Cropped around one cell; 40× objective, oil immersion; bone marrow aspirate smear:
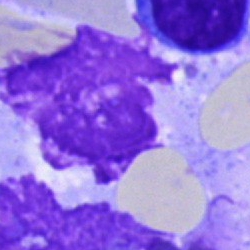
Cell at the center identified as an artifact.